Bone marrow smear — 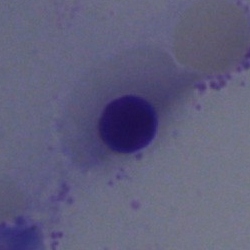 A normoblast.